Bone marrow smear
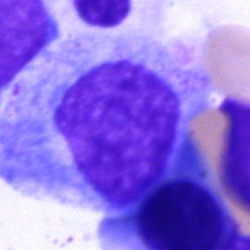

Morphological class — progranulocyte.